Bone marrow aspirate smear; single-cell crop; 250 by 250 pixels — 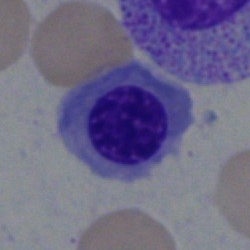Morphology → nucleated red blood cell.